40× oil immersion · bone marrow aspirate smear · 250×250 px.
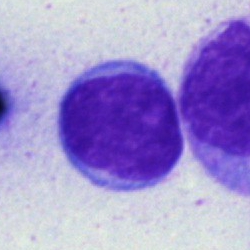 Showing a blast cell.